Bone marrow smear: 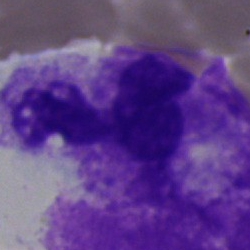
{"cell_type": "artifact"}